Bone marrow aspirate smear. Cell of interest centered in the field.
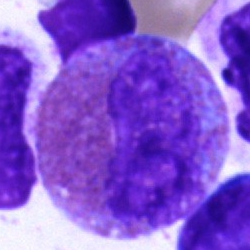
Cell — eosinophil.